Bone marrow smear; cell of interest centered in the field; Pappenheim-stained — 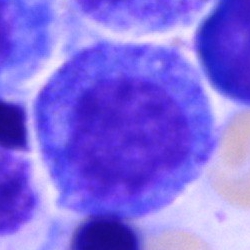
Cell = progranulocyte.